Bone marrow aspirate smear:
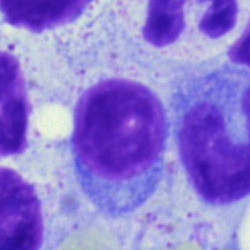

Q: Which cell type is shown here?
A: This is a lymphocyte.